Bone marrow smear; MGG-stained — 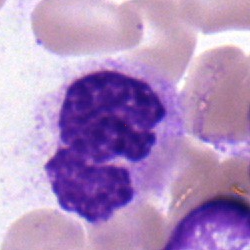Specimen: bone marrow smear.
Cell type: neutrophil (segmented).